Bone marrow aspirate smear — 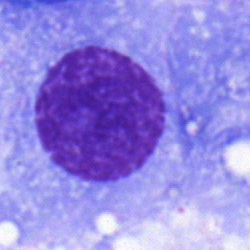

Morphology consistent with a plasma cell.